400×400 px. Peripheral blood smear:
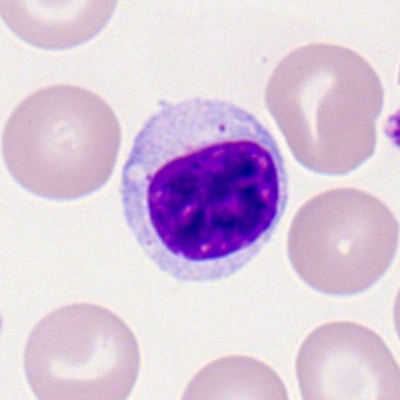

The classification is lymphocyte.